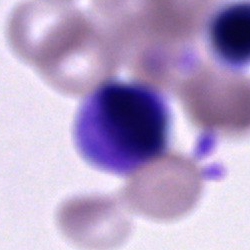 Q: What type of cell is this?
A: An unidentifiable cell.